Bone marrow aspirate smear. Brightfield microscopy, 40× oil immersion:
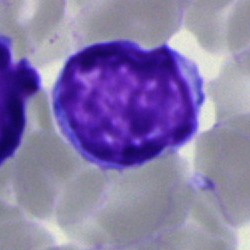 This is a lymphocyte.